Bone marrow aspirate smear · cropped around one cell · Pappenheim-stained.
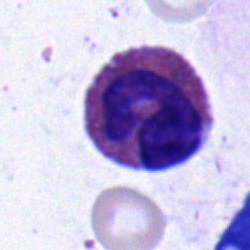This is an eosinophil.